Cropped around one cell; Pappenheim-stained; bone marrow smear
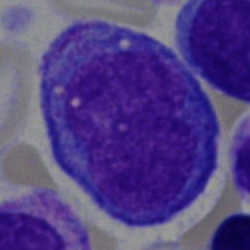Blast.